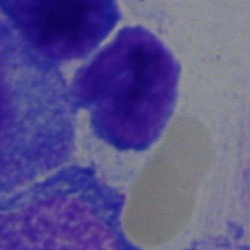 The morphological class is lymphocyte.